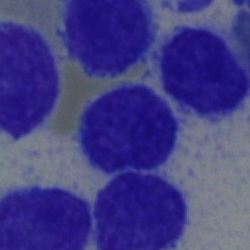

Q: Which cell type is shown here?
A: A lymphocyte.